Bone marrow smear. Brightfield microscopy, 40× oil immersion: 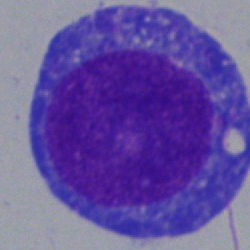 Specimen: bone marrow aspirate smear.
Classification: blast cell.